Image size 250×250 · bone marrow aspirate smear · cell of interest centered in the field — 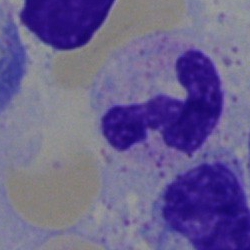Specimen: bone marrow aspirate smear.
Cell type: segmented neutrophil.